40× objective, oil immersion. Cropped around one cell. Bone marrow aspirate smear: 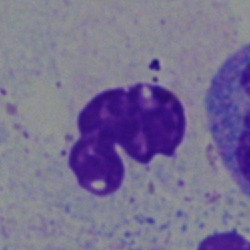 This is a neutrophil (segmented).